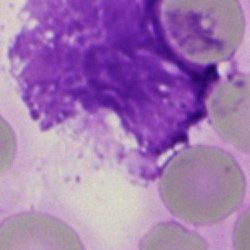

The cell shown is an artifact.